Bone marrow smear; brightfield, 40× oil-immersion objective
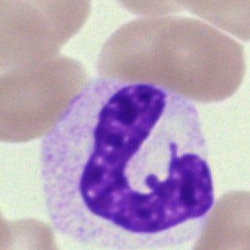 Cell type — band-form neutrophil.